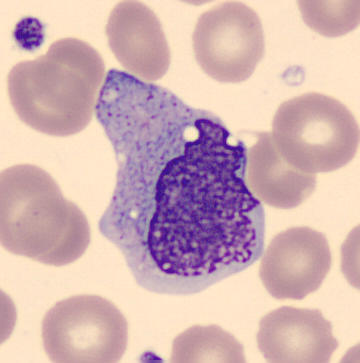

Preparation: Peripheral blood smear; CellaVision DM96 digital cell image.

Q: What type of cell is this?
A: A monocyte.